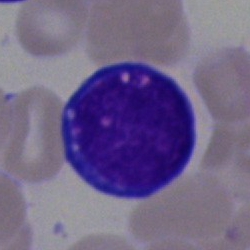 Bone marrow smear showing a blast.